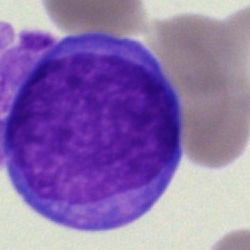Specimen: bone marrow aspirate smear.
Cell type: blast.